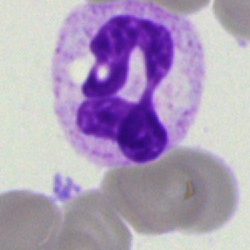
The cell is neutrophil (segmented).